Bone marrow smear; cell of interest centered in the field; brightfield microscopy, 40× oil immersion:
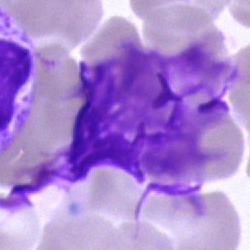
The cell is neutrophil (band).